Cropped around one cell · 40× oil immersion · bone marrow smear: 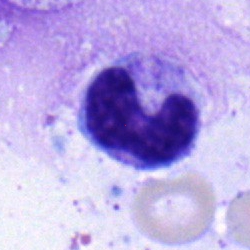
Cell type: stab cell.